Bone marrow aspirate smear; brightfield microscopy, 40× oil immersion: 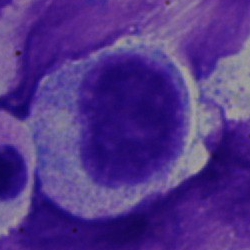 {"cell_type": "myelocyte", "lineage": "myeloid"}